Image size 250×250. Brightfield, 40× oil-immersion objective. Bone marrow smear:
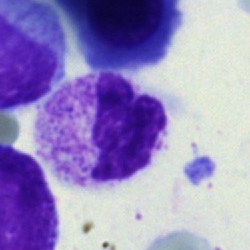
The cell shown is a polymorphonuclear neutrophil.